Bone marrow smear:
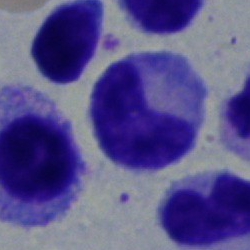
This is a metamyelocyte.